Field centered on one cell. Bone marrow smear: 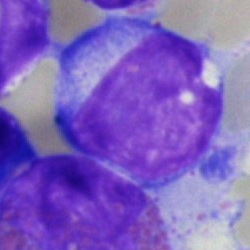 Q: What is the morphological classification of this cell?
A: Blast.